Peripheral blood smear
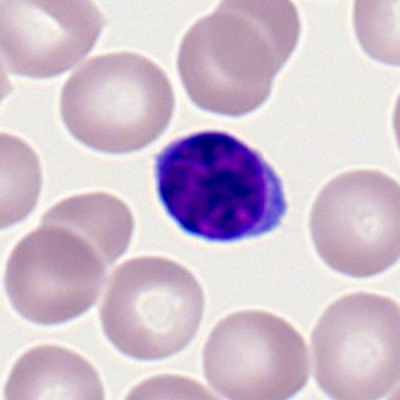
Q: Identify the cell.
A: It is a lymphocyte.